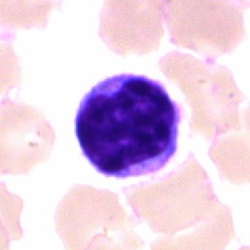 Specimen: bone marrow smear.
Cell: lymphocyte.
Lineage: lymphoid.